Peripheral blood film. Single-cell crop
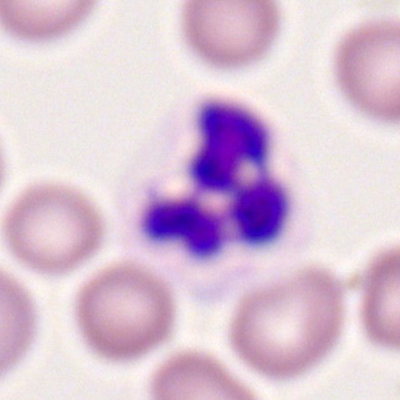Specimen: peripheral blood smear.
Classification: neutrophil (segmented).
Lineage: myeloid.